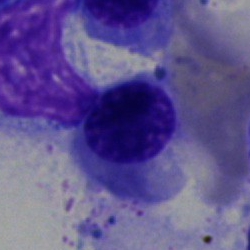 Bone marrow smear showing a nucleated red cell.